40× objective, oil immersion. Cropped around one cell. Bone marrow smear
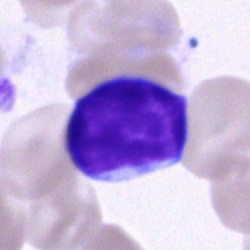

Showing a lymphocyte.